Peripheral blood smear:
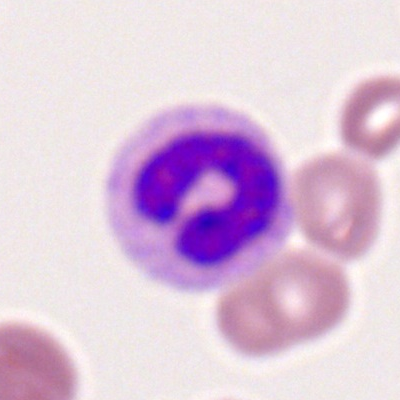 Specimen: peripheral blood smear.
Cell type: neutrophil (band).